Peripheral blood smear.
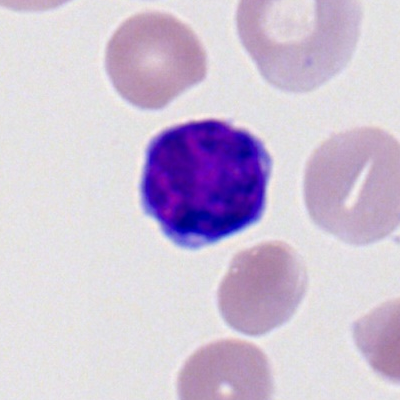
Specimen: peripheral blood film.
Morphological class: lymphocyte.
Lineage: lymphoid.